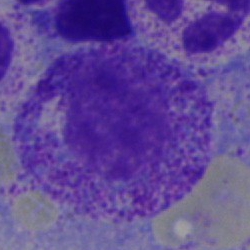
{"cell_type": "myelocyte", "lineage": "myeloid"}